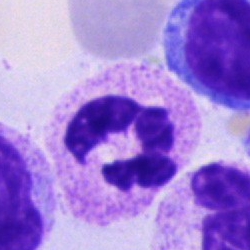 Classification: polymorphonuclear neutrophil.